40× objective, oil immersion; bone marrow smear.
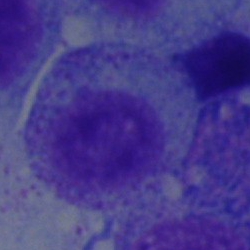
{"cell_type": "myelocyte"}